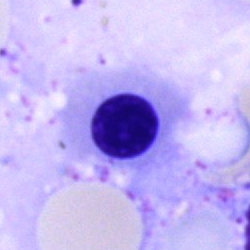Morphology — erythroblast.